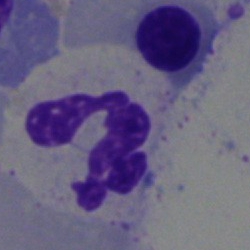Cell type = segmented neutrophil.